Bone marrow smear: 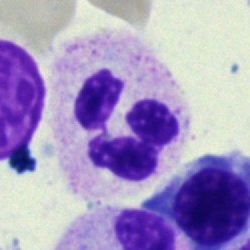
Classification = polymorphonuclear neutrophil.